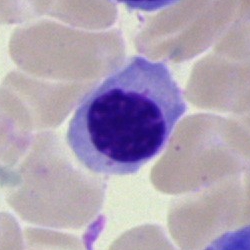
Cell — nucleated red blood cell.